Bone marrow aspirate smear
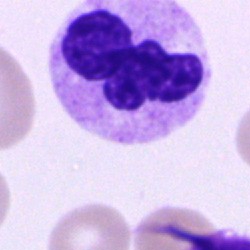Q: Identify the cell.
A: Neutrophil (segmented).